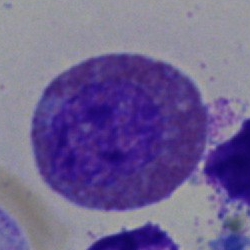

Bone marrow aspirate smear, cell at the center — eosinophilic granulocyte.